Brightfield, 40× oil-immersion objective · bone marrow smear · image size 250×250
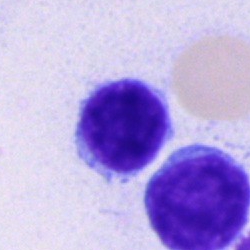The cell shown is a lymphocyte.